Single-cell crop. Bone marrow smear. Brightfield, 40× oil-immersion objective
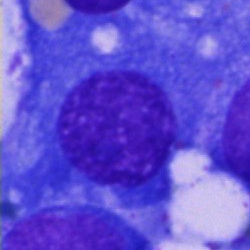

Classification = plasma cell.